Bone marrow aspirate smear · 250×250 · cell of interest centered in the field — 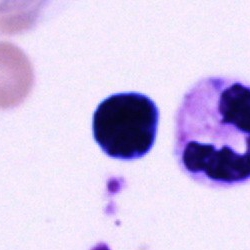
Showing an unidentifiable cell.